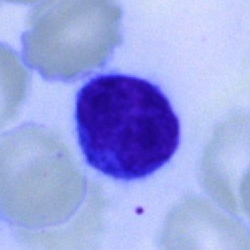

Showing a lymphocyte.